Bone marrow smear.
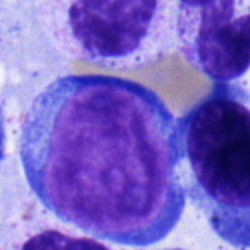
Morphological class = proerythroblast.